Bone marrow smear
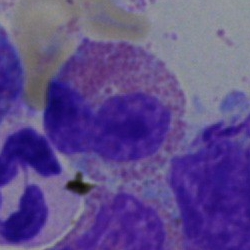This is an eosinophilic granulocyte.